Bone marrow aspirate smear · 250×250 · brightfield microscopy, 40× oil immersion
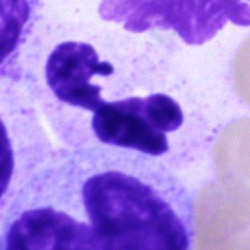 A segmented neutrophil.